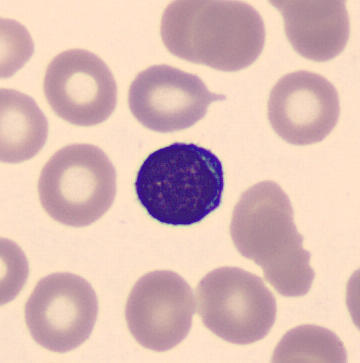

Image: Peripheral blood smear.
Cell: lymphocyte.